Bone marrow aspirate smear — 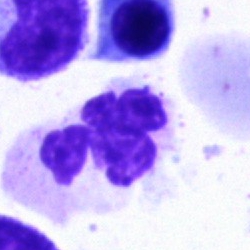 Cell type — segmented neutrophil.